Bone marrow aspirate smear:
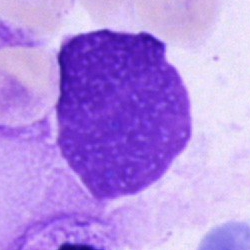{"cell_type": "artefact"}